Bone marrow aspirate smear: 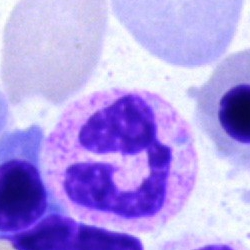

Classification — polymorphonuclear neutrophil.